Peripheral blood smear
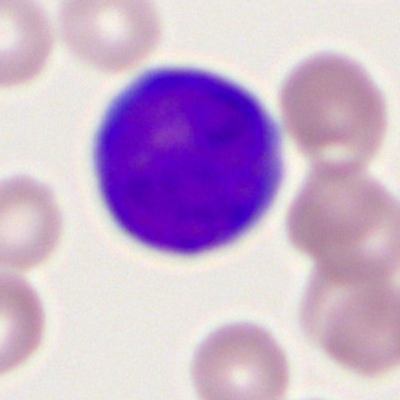Morphological class: myeloid blast.